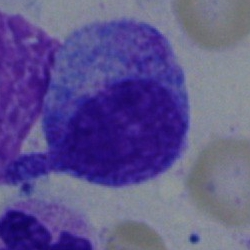
Myelocyte.